Bone marrow smear · 250 by 250 pixels
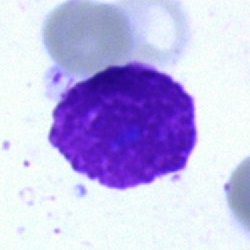Classification — artifact.